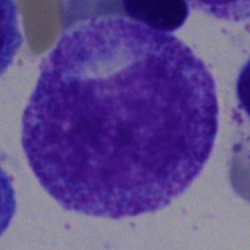

Q: What is shown here?
A: A promyelocyte.